Bone marrow aspirate smear — 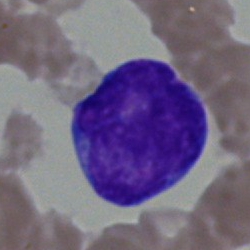 A blast cell.